250 by 250 pixels · bone marrow aspirate smear: 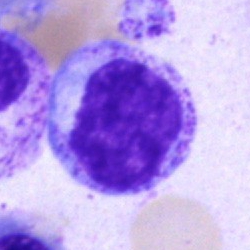This is a myelocyte.